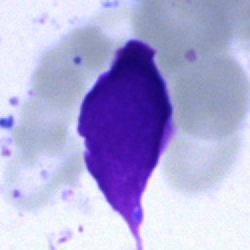

The classification is artifact.